Bone marrow aspirate smear — 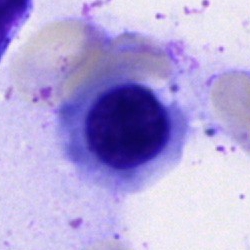

Q: Which cell type is shown here?
A: This is a nucleated red cell.